Bone marrow aspirate smear · 250×250 px · May-Grünwald-Giemsa/Pappenheim stain — 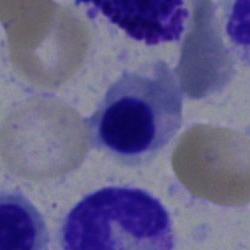
The classification is erythroblast.